Bone marrow smear.
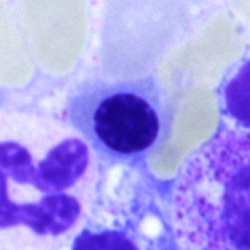
Q: Identify the cell.
A: Erythroblast.